Bone marrow smear — 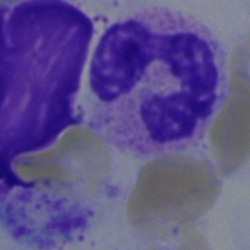 A polymorphonuclear neutrophil.